Bone marrow aspirate smear
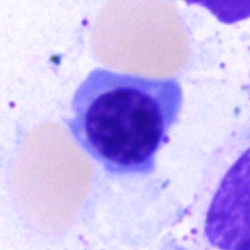Morphology → nucleated red blood cell.